Bone marrow smear: 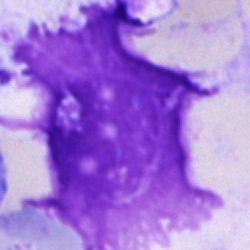 Q: What is shown here?
A: This is an artefact.